Image size 250×250 · bone marrow aspirate smear · 40× oil immersion: 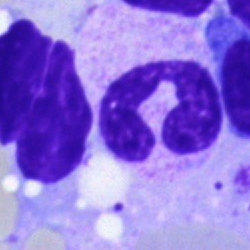 Classification: neutrophil (segmented).